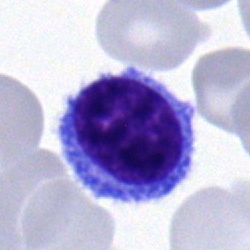

Specimen: bone marrow aspirate smear.
Classification: lymphocyte.